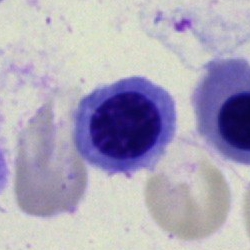Classification — normoblast.